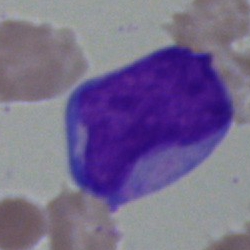Impression → blast cell.